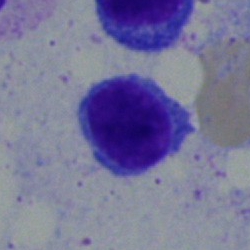
Bone marrow smear showing a lymphocyte.